Bone marrow smear — 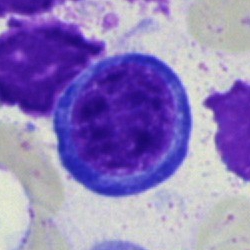This is a nucleated red blood cell.